40× objective, oil immersion · bone marrow smear · image size 250×250: 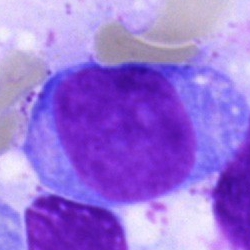
Cell type = blast cell.